400 by 400 pixels · field centered on one cell · peripheral blood smear: 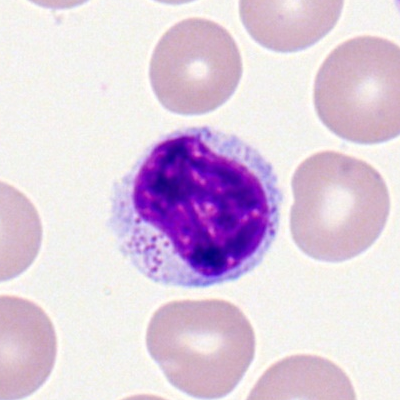
Cell — typical lymphocyte.